Bone marrow smear — 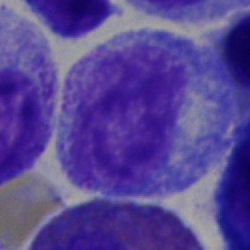

Cell type = progranulocyte.